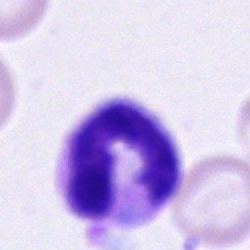 Q: What cell is this?
A: This is a polymorphonuclear neutrophil.